Bone marrow smear
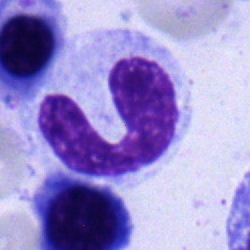{"cell_type": "neutrophil (band)", "lineage": "myeloid"}